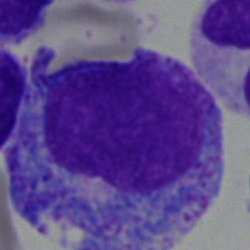

Morphology — promyelocyte.